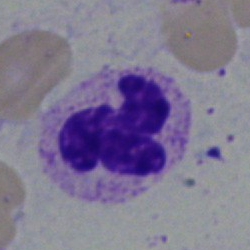

This is a segmented neutrophil.